Bone marrow smear — 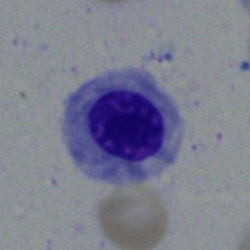

This is a nucleated red cell.